Bone marrow smear: 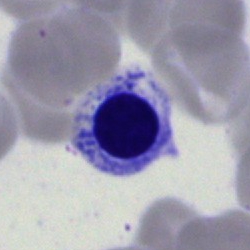
Showing a nucleated red blood cell.